Bone marrow aspirate smear
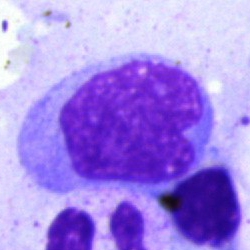Cell type: monocyte.